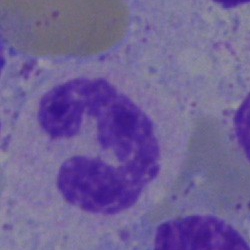 Cell at the center identified as a polymorphonuclear neutrophil.